Bone marrow smear · 250×250 px — 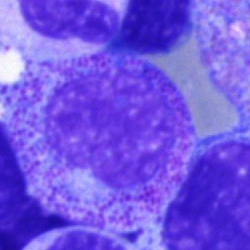 This is a myelocyte.